Bone marrow aspirate smear: 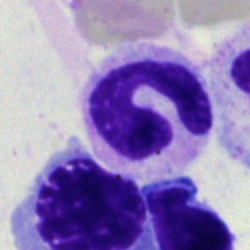Specimen: bone marrow aspirate smear.
Cell type: neutrophil (segmented).